Bone marrow aspirate smear — 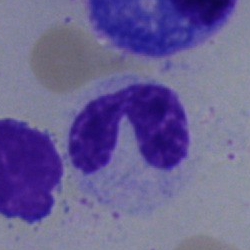 Specimen: bone marrow aspirate smear.
Cell: segmented neutrophil.